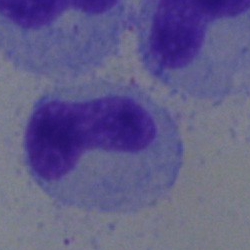 Specimen: bone marrow smear.
Morphological class: band neutrophil.
Lineage: myeloid.